Bone marrow smear — 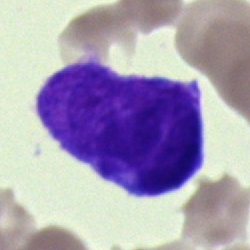 The cell is blast.